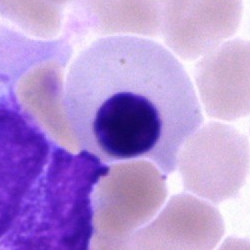 Impression → normoblast.